Bone marrow smear — 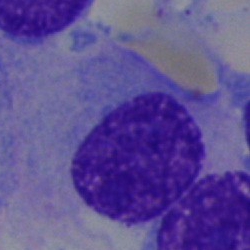
{"cell_type": "plasma cell", "lineage": "lymphoid"}